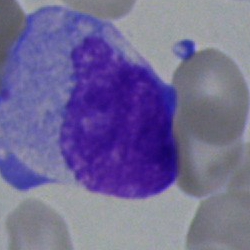
{"cell_type": "blast cell"}